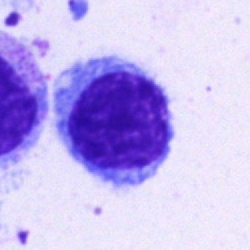

Classification = lymphocyte.